250×250. Bone marrow smear — 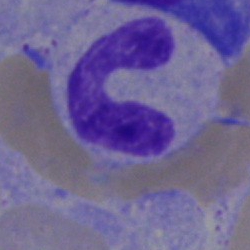Stab cell.